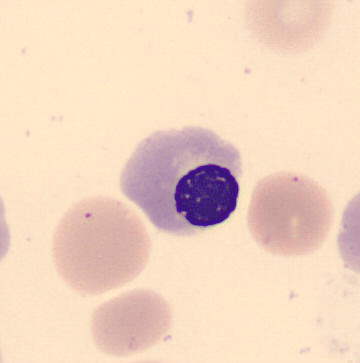Q: Identify the cell.
A: This is an erythroblast.

Peripheral blood smear.